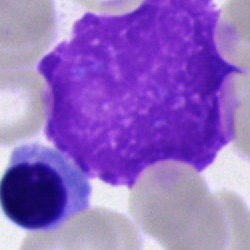
{"cell_type": "artefact"}